Bone marrow smear
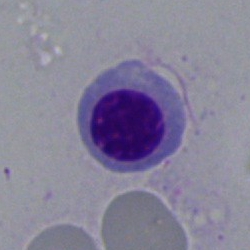
Specimen: bone marrow aspirate smear.
Morphological class: nucleated red blood cell.
Lineage: erythroid.